Bone marrow smear — 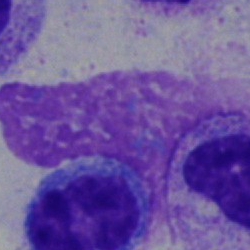The cell shown is an artifact.